Peripheral blood smear; field centered on one cell
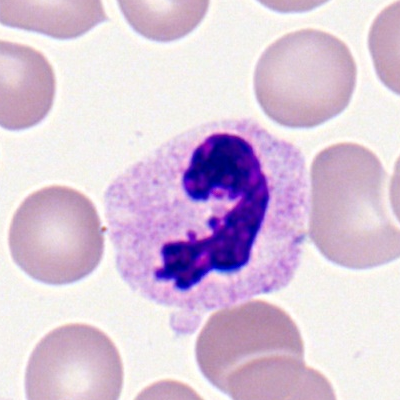

Cell at the center identified as a neutrophil (segmented).